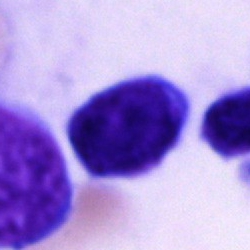 Morphological class — unidentifiable cell.